Bone marrow aspirate smear.
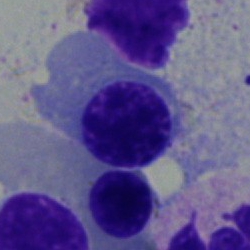
Q: What cell is this?
A: It is a nucleated red cell.